Bone marrow smear
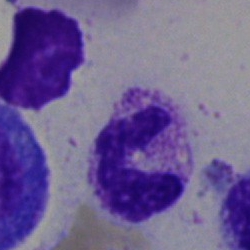

Q: What is shown here?
A: It is a neutrophil (segmented).